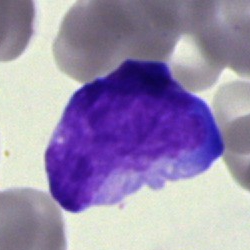 A blast on a bone marrow smear.